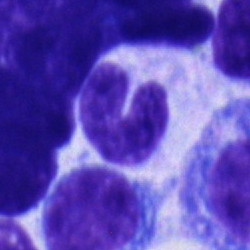
The cell is band neutrophil.